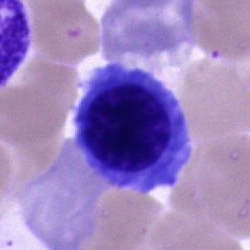
Impression — normoblast.